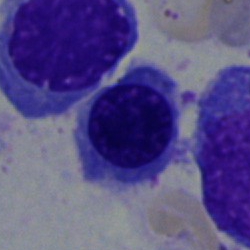

Nucleated red cell.